Bone marrow aspirate smear:
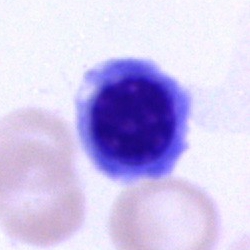

Impression → erythroblast.